Bone marrow smear · 40× oil immersion · cropped around one cell:
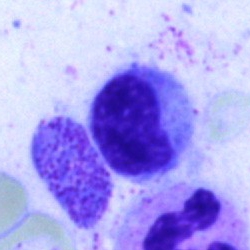

Specimen: bone marrow smear.
Cell type: lymphocyte.